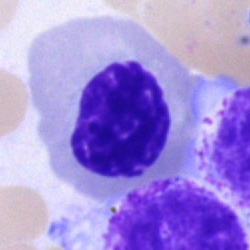Cell: erythroblast.